Imaged on a CellaVision DM96 analyser. MGG stain. Peripheral blood film:
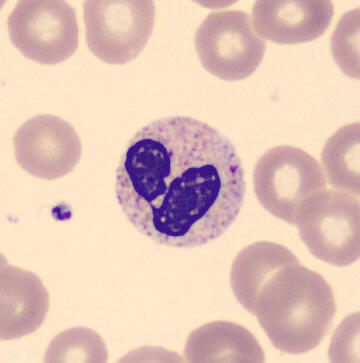 Cell type — neutrophil (segmented).